Peripheral blood smear · 360 by 363 pixels:
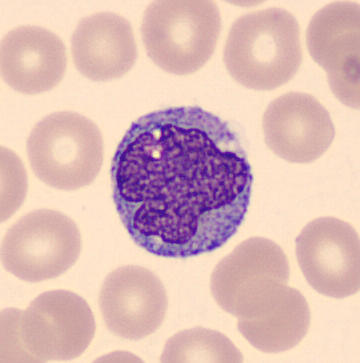

Specimen: peripheral blood film.
Morphological class: monocyte.